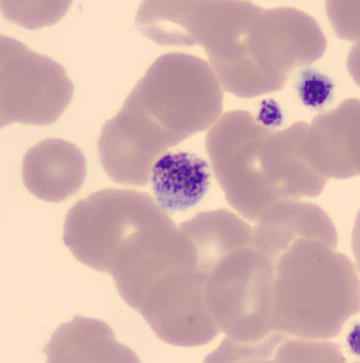This is a platelet (thrombocyte).